MGG-stained. Cell of interest centered in the field. Bone marrow aspirate smear:
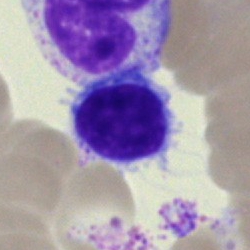

Morphology consistent with a lymphocyte.